250×250 px; bone marrow aspirate smear
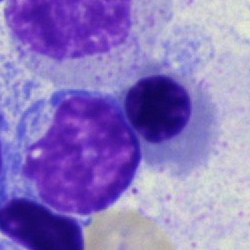 Q: Which cell type is shown here?
A: Nucleated red cell.